Bone marrow aspirate smear:
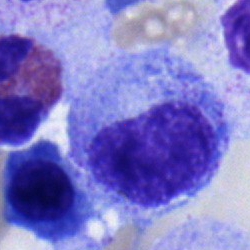Cell — metamyelocyte.